Bone marrow smear: 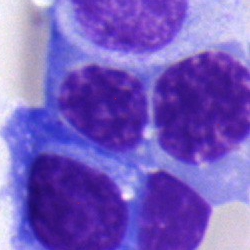

Q: What is the morphological classification of this cell?
A: It is an erythroblast.